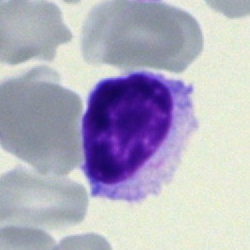The morphological class is lymphocyte.